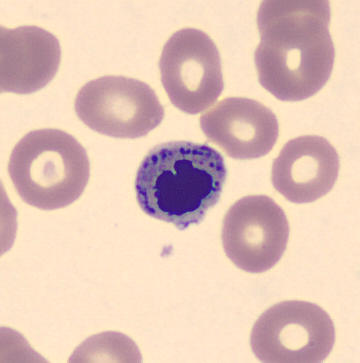 Specimen: peripheral blood film.
Cell type: nucleated red blood cell.
Lineage: erythroid.